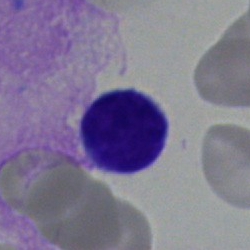

This is a lymphocyte.